Bone marrow smear: 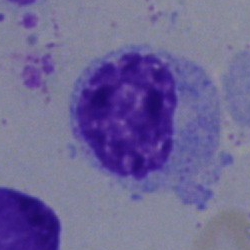
Morphology consistent with an artifact.